Peripheral blood film
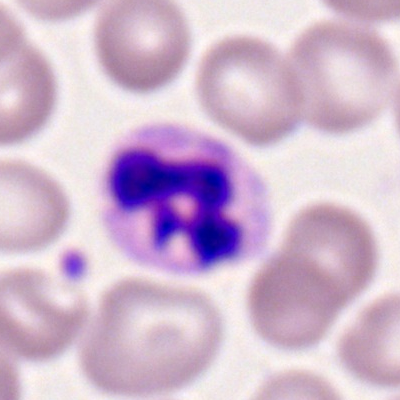
Morphological class — neutrophil (segmented).